Peripheral blood film. Field centered on one cell: 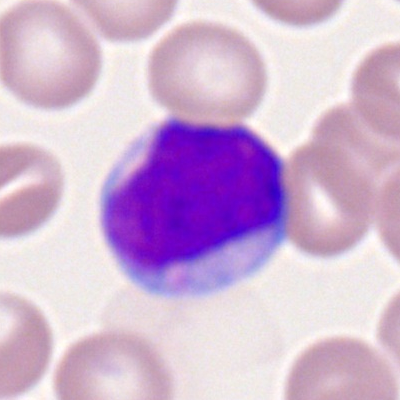
Myeloid blast.